Bone marrow aspirate smear. Cell of interest centered in the field. 40× objective, oil immersion:
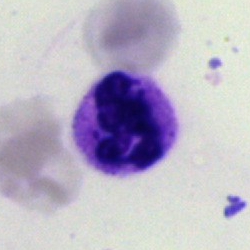The cell shown is a neutrophil (segmented).